Bone marrow aspirate smear; 40× oil immersion:
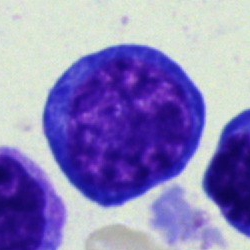Nucleated red cell.